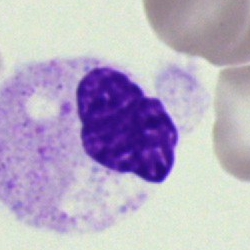
Morphology consistent with a polymorphonuclear neutrophil.